Bone marrow smear.
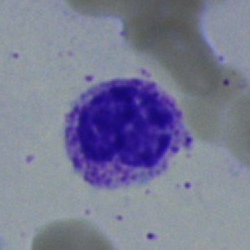 Cell: myelocyte.